Bone marrow aspirate smear.
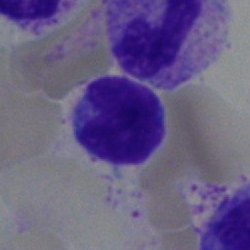Showing a lymphocyte.